Bone marrow smear.
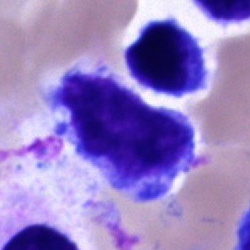 The cell shown is a blast.